Bone marrow aspirate smear.
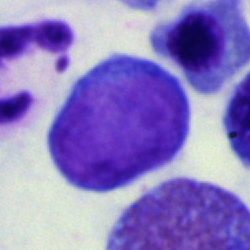
Cell = pronormoblast.